Automated cell imaging (CellaVision DM96); MGG-stained; peripheral blood smear.
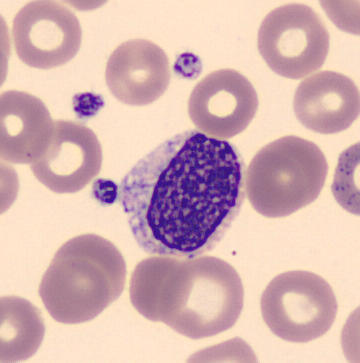 Morphological class: myelocyte.